Bone marrow aspirate smear: 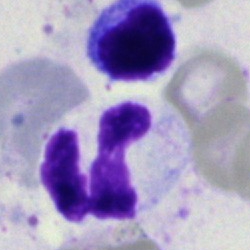
Q: What cell is this?
A: Neutrophil (segmented).